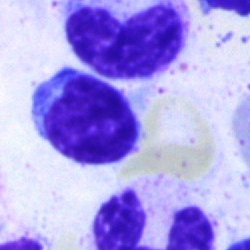 Bone marrow smear showing a lymphocyte.